Bone marrow smear
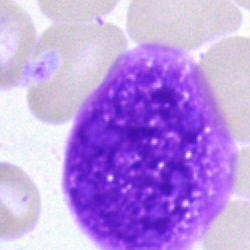
The classification is artifact.